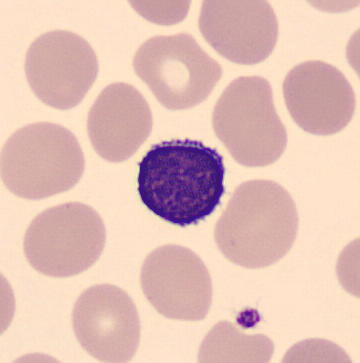

Q: What cell is this?
A: It is a lymphocyte.
Imaged on a CellaVision DM96 analyser · peripheral blood smear.